Peripheral blood smear: 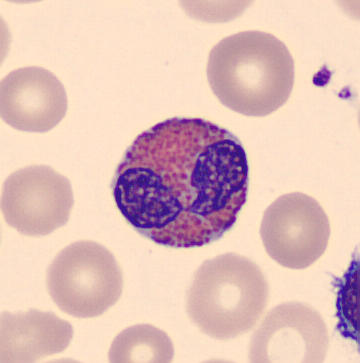 Showing an eosinophilic granulocyte.